Bone marrow aspirate smear; 40× oil immersion; MGG-stained — 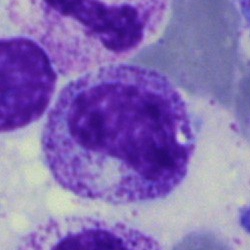Classification = myelocyte.